Peripheral blood film. 100× objective, oil immersion: 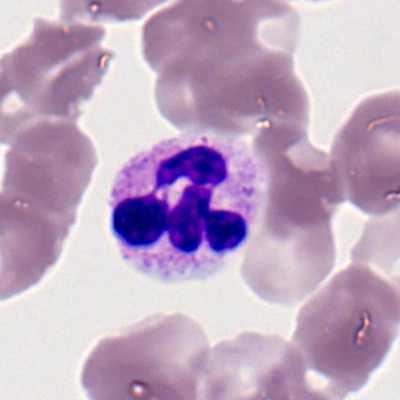

Neutrophil (segmented).